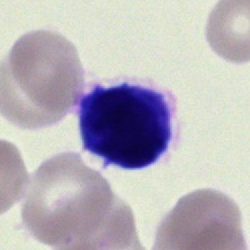
Cell at the center identified as a lymphocyte.